Bone marrow aspirate smear — 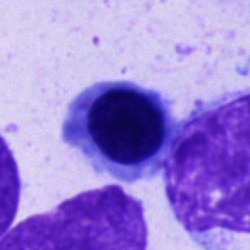
Morphology consistent with an erythroblast.